Field centered on one cell; bone marrow aspirate smear: 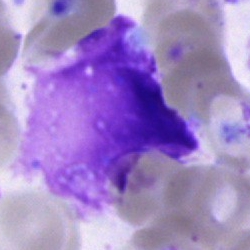

Cell type = artefact.